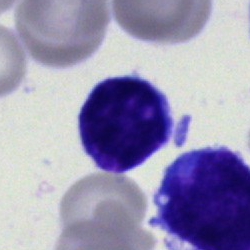Single-cell crop from a bone marrow smear: blast cell.